Bone marrow aspirate smear. Image size 250×250:
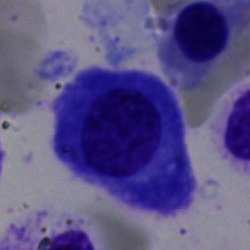

Classification = plasma cell.